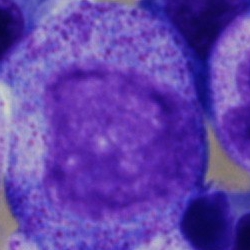
The cell shown is a progranulocyte.